MGG-stained; bone marrow aspirate smear: 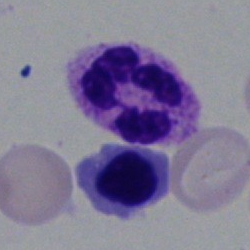
{"cell_type": "segmented neutrophil", "lineage": "myeloid"}